Bone marrow aspirate smear — 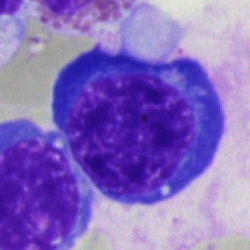
An erythroblast.